Romanowsky-stained; 400×400; peripheral blood film.
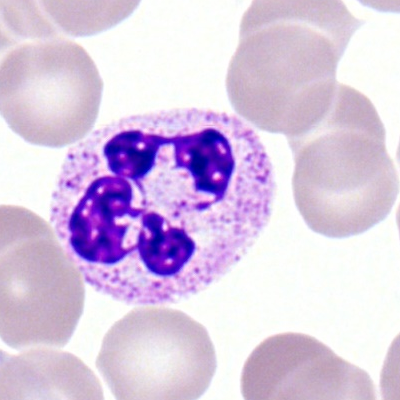Morphology consistent with a polymorphonuclear neutrophil.